Bone marrow smear · 250×250 px · brightfield, 40× oil-immersion objective
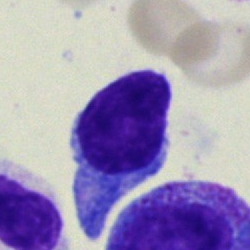Specimen: bone marrow smear.
Morphological class: lymphocyte.